Bone marrow aspirate smear — 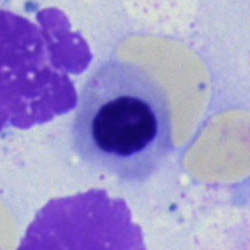 A nucleated red blood cell.